Cell of interest centered in the field; bone marrow aspirate smear
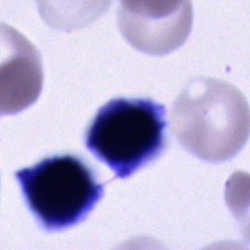Specimen: bone marrow aspirate smear.
Cell: unidentifiable cell.